Bone marrow smear
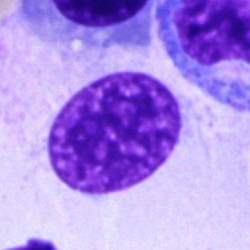An artefact.